Peripheral blood smear: 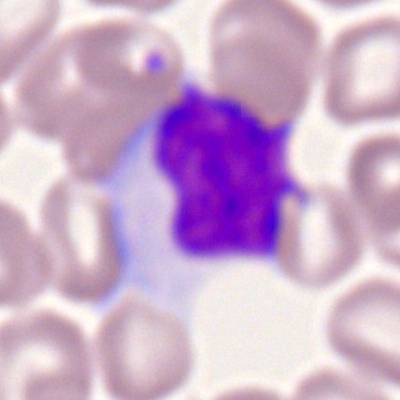 This is a lymphocyte.